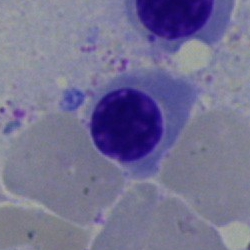 Morphological class — nucleated red blood cell.